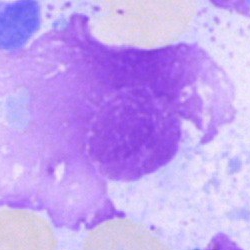

Cell = artefact.